Field centered on one cell. Bone marrow smear
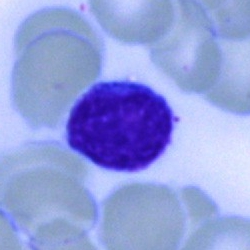

Morphological class = lymphocyte.